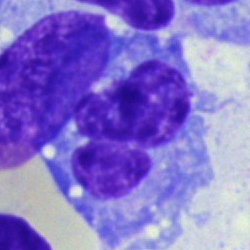A plasmacyte on a bone marrow smear.